MGG-stained; bone marrow smear:
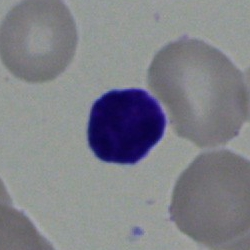
Classification — lymphocyte.